Bone marrow smear · 250×250 px · cell of interest centered in the field: 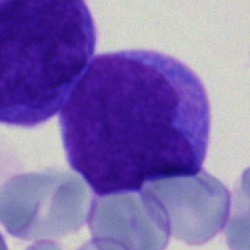 The classification is blast.